Bone marrow smear; May-Grünwald-Giemsa/Pappenheim stain: 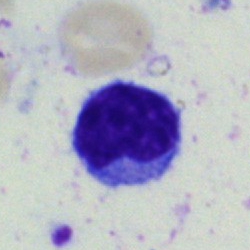

This is a lymphocyte.